40× oil immersion; bone marrow smear: 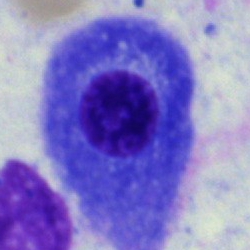
Cell type: plasma cell.